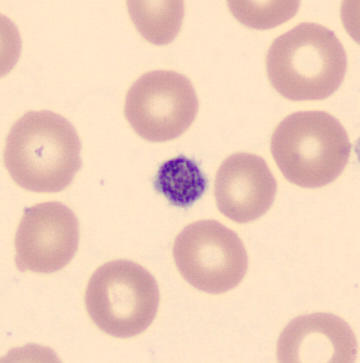

This is a thrombocyte.